Bone marrow smear:
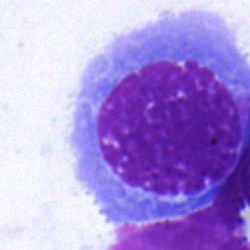The morphological class is nucleated red blood cell.